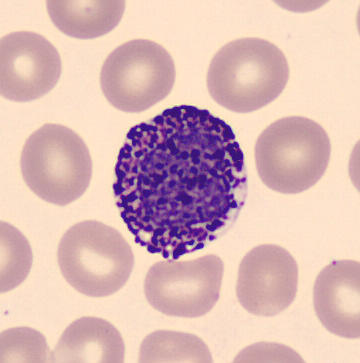

This is a basophil.

Peripheral blood film.